Bone marrow smear. Cell of interest centered in the field — 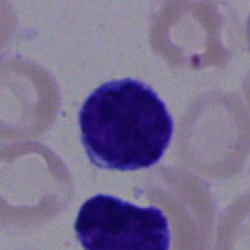Cell at the center identified as a lymphocyte.